Bone marrow smear
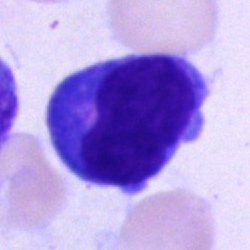A blast cell.